Bone marrow smear.
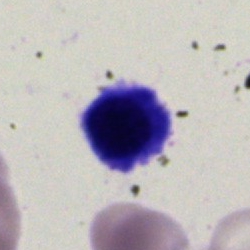Q: Which cell type is shown here?
A: Nucleated red blood cell.